Bone marrow smear: 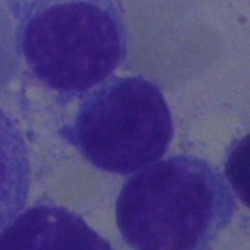

Q: What cell is this?
A: This is a lymphocyte.